Bone marrow smear
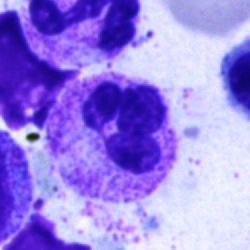
Cell type — segmented neutrophil.